Peripheral blood smear
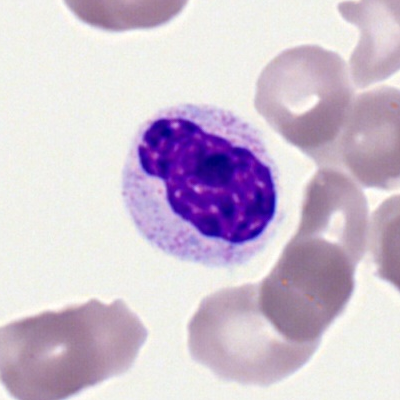Morphology consistent with a polymorphonuclear neutrophil.